Bone marrow smear · 250×250 · Pappenheim-stained.
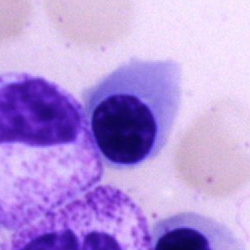

{"cell_type": "nucleated red blood cell", "lineage": "erythroid"}